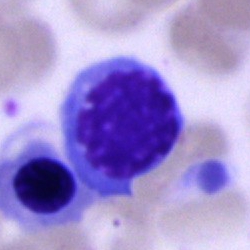 Single-cell crop from a bone marrow smear: normoblast.